Bone marrow aspirate smear — 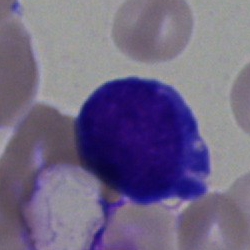

Q: What is shown here?
A: Blast.